Bone marrow aspirate smear; single-cell crop; May-Grünwald-Giemsa stain.
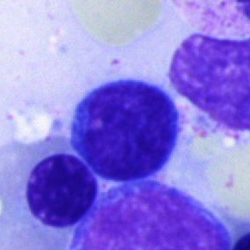 Showing a lymphocyte.